Peripheral blood smear:
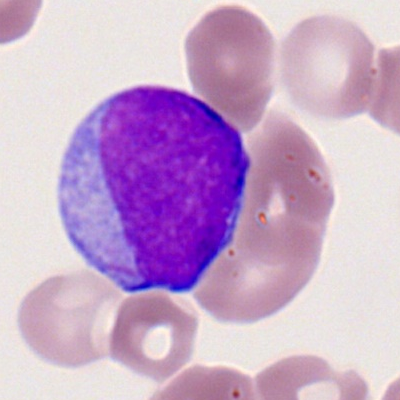
Impression — myeloid blast.